Bone marrow smear — 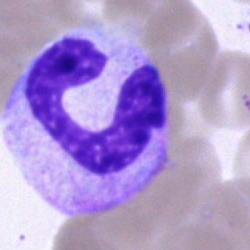 Showing a band neutrophil.